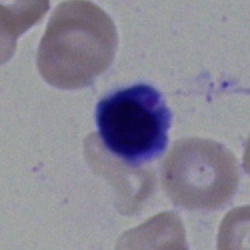

Normoblast.